Bone marrow aspirate smear:
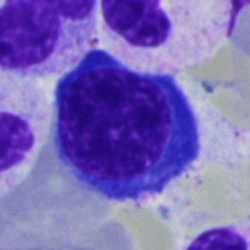
Q: What is shown here?
A: An erythroblast.